Cell of interest centered in the field · image size 250×250 · bone marrow aspirate smear:
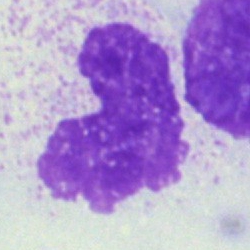

{"cell_type": "artifact"}